Brightfield microscopy, 40× oil immersion; bone marrow smear:
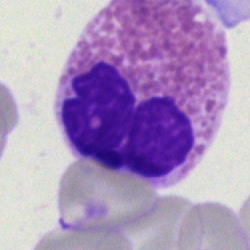The cell is eosinophil.